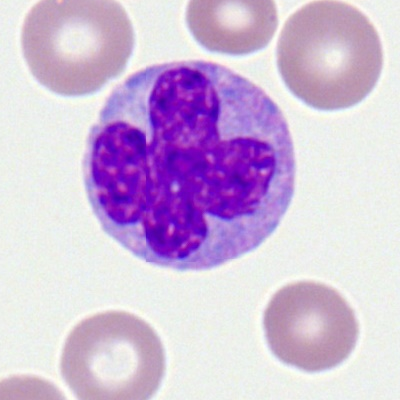 Specimen: peripheral blood smear.
Classification: monocyte.